Bone marrow smear: 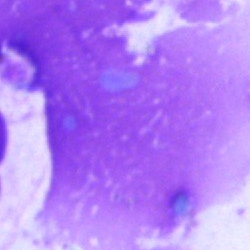

Showing an artefact.